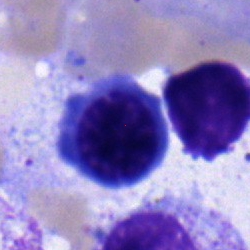
A nucleated red blood cell.